Bone marrow smear — 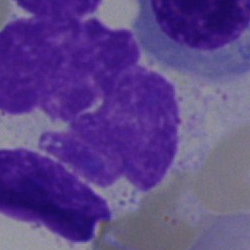
Q: What is shown here?
A: Artifact.